Cell of interest centered in the field · bone marrow smear · 250×250 px: 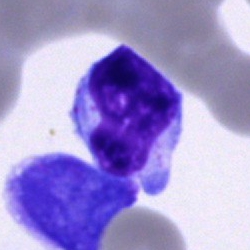

Impression → lymphocyte.